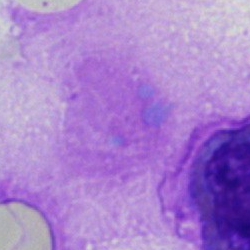An artefact on a bone marrow smear.